Single-cell crop. Peripheral blood film — 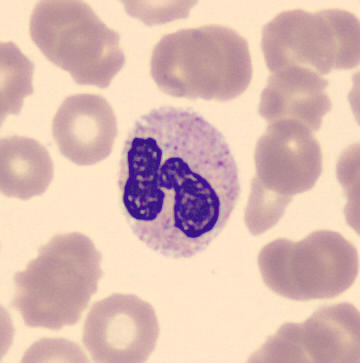Q: What cell is this?
A: This is a neutrophil (segmented).